May-Grünwald-Giemsa/Pappenheim stain · bone marrow aspirate smear
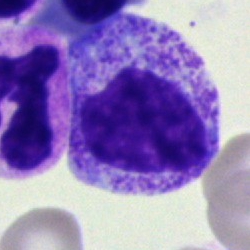
Morphology consistent with a myelocyte.